Bone marrow aspirate smear.
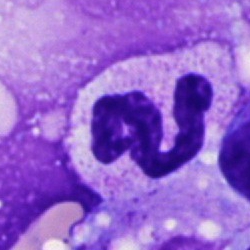

Q: Identify the cell.
A: It is a neutrophil (segmented).